100× oil immersion. Cell of interest centered in the field. Peripheral blood film: 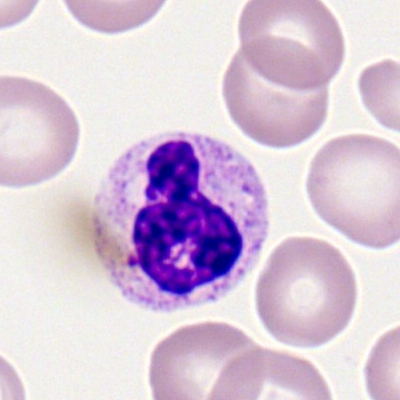 Q: What is the morphological classification of this cell?
A: This is a segmented neutrophil.